Bone marrow smear · 40× objective, oil immersion.
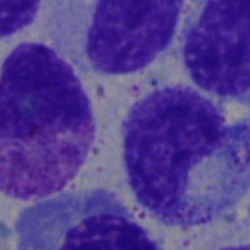Showing a metamyelocyte.